Bone marrow aspirate smear — 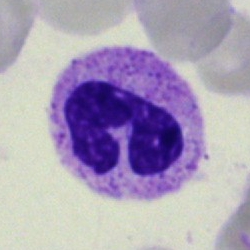
Cell at the center identified as a polymorphonuclear neutrophil.